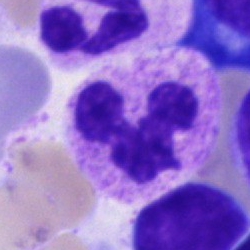

{"cell_type": "neutrophil (segmented)"}